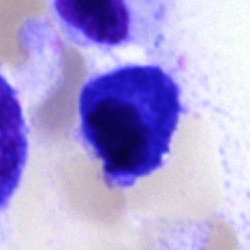

Plasmacyte.